Bone marrow smear:
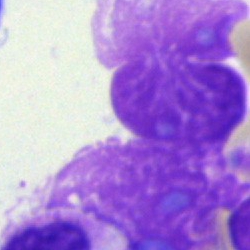
The morphological class is artefact.